Bone marrow aspirate smear: 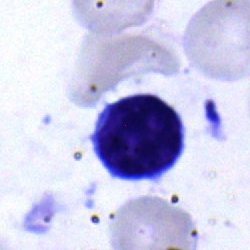 This is a lymphocyte.